250 by 250 pixels; bone marrow smear; cell of interest centered in the field: 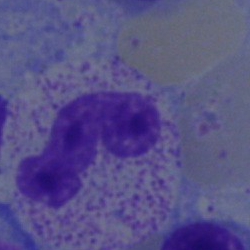Cell = band-form neutrophil.